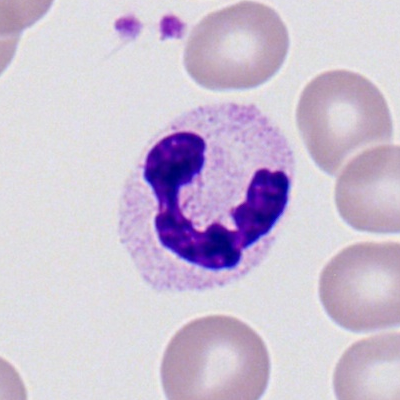Q: What cell is this?
A: This is a segmented neutrophil.